Bone marrow smear: 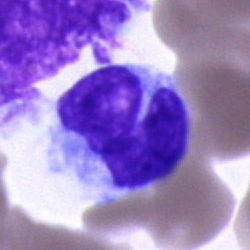Cell = monocyte.